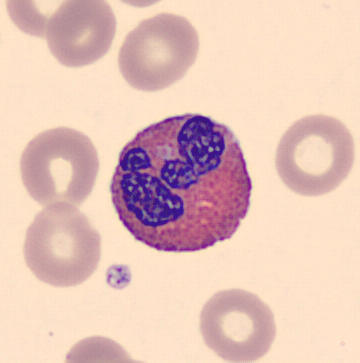
{"cell_type": "eosinophil"}

Image: Peripheral blood smear.